Bone marrow smear — 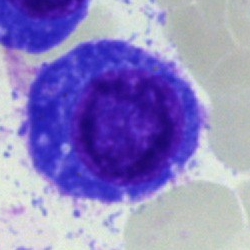 Plasmacyte.